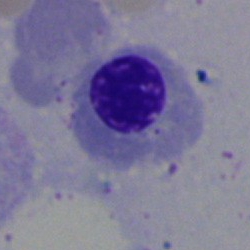Q: Which cell type is shown here?
A: A nucleated red blood cell.